Bone marrow aspirate smear:
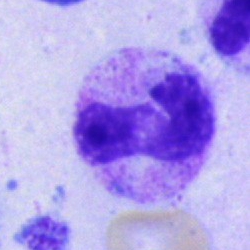Specimen: bone marrow aspirate smear.
Cell: neutrophil (segmented).